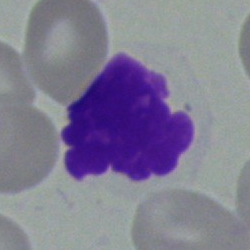 An artifact.